40× oil immersion; bone marrow smear; Pappenheim-stained — 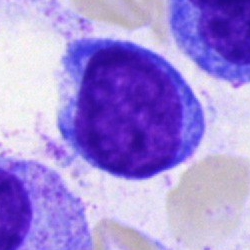
Cell type — lymphocyte.